Bone marrow aspirate smear: 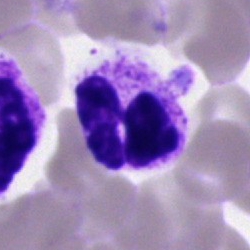
Q: What cell is this?
A: This is a neutrophil (segmented).